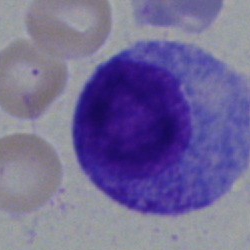

The cell shown is a promyelocyte.